Bone marrow aspirate smear.
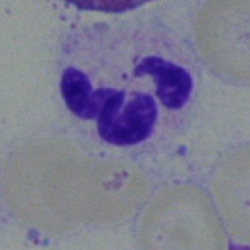Morphological class: neutrophil (segmented).